Field centered on one cell; bone marrow aspirate smear.
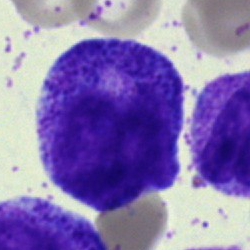 A progranulocyte.